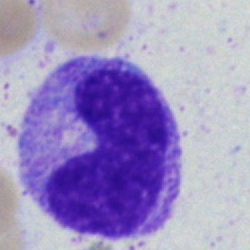Q: What is the morphological classification of this cell?
A: Stab cell.